Bone marrow aspirate smear; brightfield, 40× oil-immersion objective — 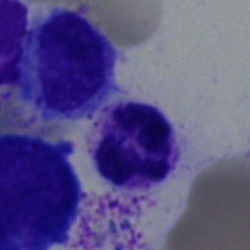
Morphology → polymorphonuclear neutrophil.